Bone marrow aspirate smear. May-Grünwald-Giemsa/Pappenheim stain. Field centered on one cell — 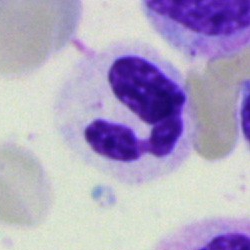
A polymorphonuclear neutrophil.